Bone marrow smear: 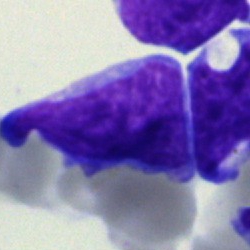 Specimen: bone marrow smear.
Morphological class: blast.